Bone marrow aspirate smear:
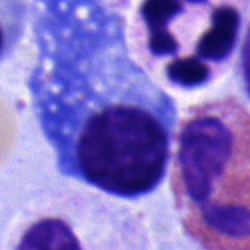
Morphology consistent with a plasma cell.